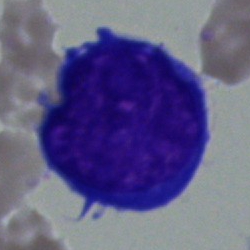

The classification is blast cell.